Bone marrow smear · 250×250 px · cell of interest centered in the field:
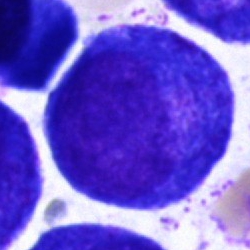 Cell: progranulocyte.